MGG-stained. Bone marrow aspirate smear. 40× oil immersion — 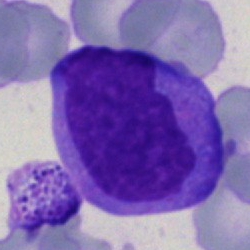 Morphology consistent with a monocyte.